250×250 px. Bone marrow smear.
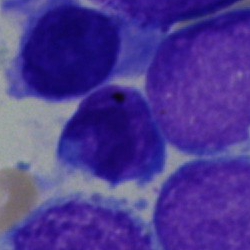 Specimen: bone marrow smear.
Cell: lymphocyte.
Lineage: lymphoid.